Bone marrow smear: 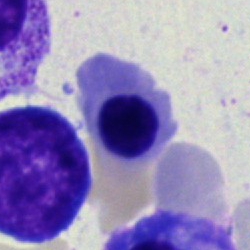 An erythroblast.